Peripheral blood film; 100× oil immersion.
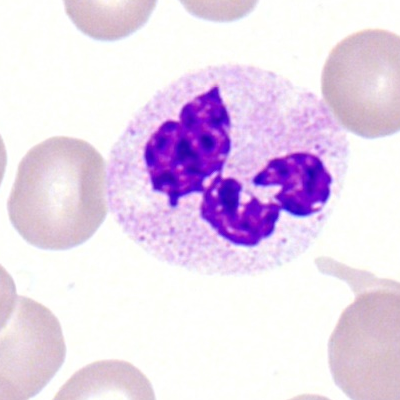
Classification: polymorphonuclear neutrophil.